40× objective, oil immersion. Bone marrow smear. 250×250:
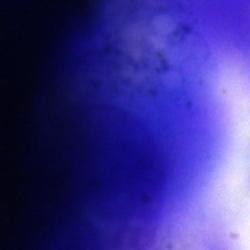

Cell at the center identified as an artifact.